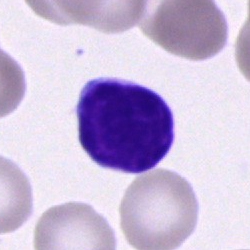

Impression → lymphocyte.